Bone marrow smear. 250 by 250 pixels — 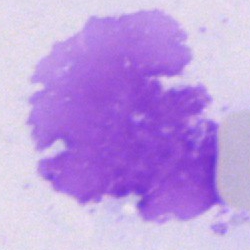Cell: artefact.